Bone marrow smear:
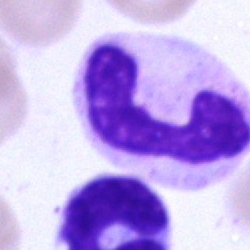
{"cell_type": "band neutrophil", "lineage": "myeloid"}